Bone marrow aspirate smear:
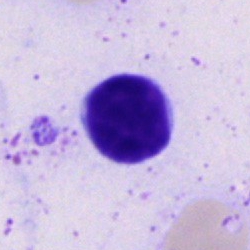

Showing a lymphocyte.